Bone marrow aspirate smear. May-Grünwald-Giemsa stain. Field centered on one cell:
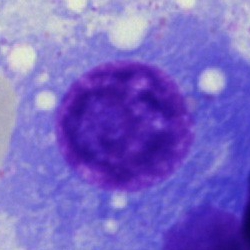Cell type: plasmacyte.